Bone marrow aspirate smear:
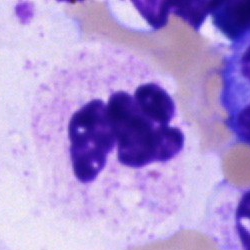

Morphology consistent with a segmented neutrophil.